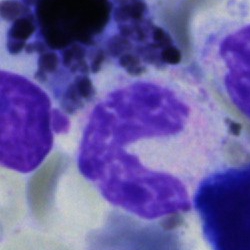
Impression — polymorphonuclear neutrophil.